Single-cell crop · bone marrow smear
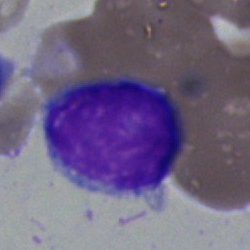
Showing a lymphocyte.